Bone marrow aspirate smear.
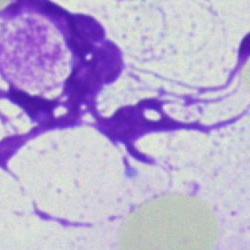 Specimen: bone marrow smear.
Cell: artifact.